250×250 px · field centered on one cell · bone marrow aspirate smear:
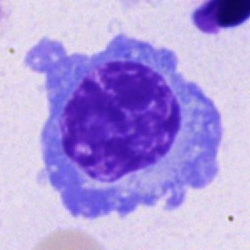
A plasmacyte.